Bone marrow smear — 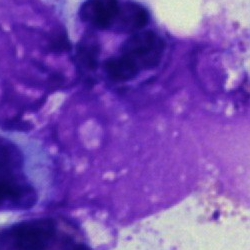 Q: What is shown here?
A: It is an artifact.